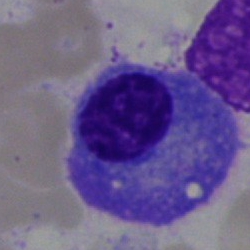
A plasma cell on a bone marrow smear.